Bone marrow smear: 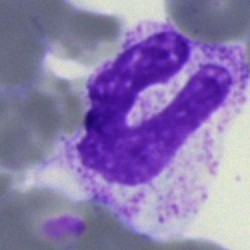
Morphology consistent with a polymorphonuclear neutrophil.